Bone marrow aspirate smear · 40× oil immersion · May-Grünwald-Giemsa/Pappenheim stain:
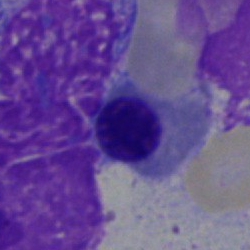

Cell = erythroblast.